Bone marrow smear:
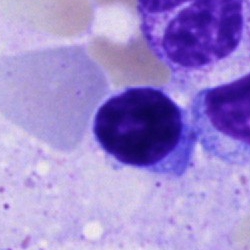 This is a lymphocyte.